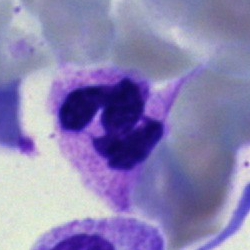

The morphological class is polymorphonuclear neutrophil.